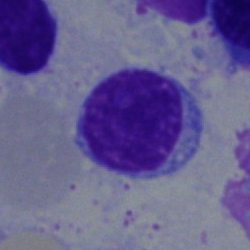

Cell type = lymphocyte.